Cell of interest centered in the field. Bone marrow smear — 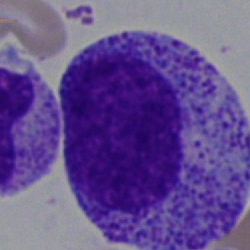 Morphology consistent with a progranulocyte.